Bone marrow aspirate smear:
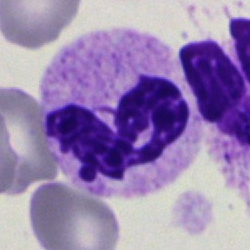Cell type: neutrophil (segmented).